Bone marrow aspirate smear — 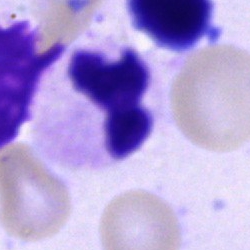

A segmented neutrophil.